May-Grünwald-Giemsa/Pappenheim stain. Bone marrow smear: 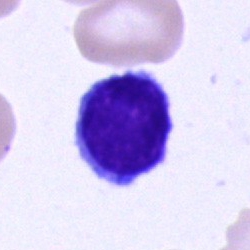
Cell type = lymphocyte.